400×400 px; peripheral blood film: 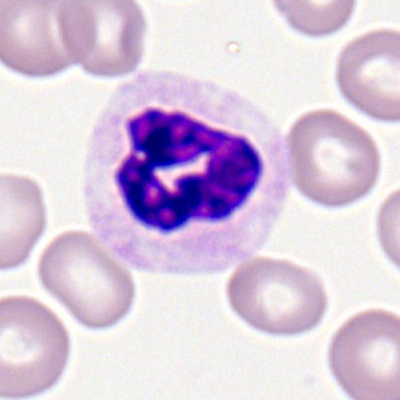

Q: What is shown here?
A: A polymorphonuclear neutrophil.